250×250 · bone marrow aspirate smear · brightfield, 40× oil-immersion objective:
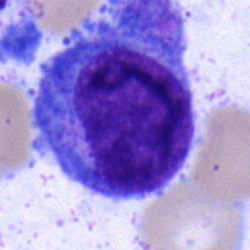Specimen: bone marrow aspirate smear.
Cell: blast cell.